Peripheral blood smear.
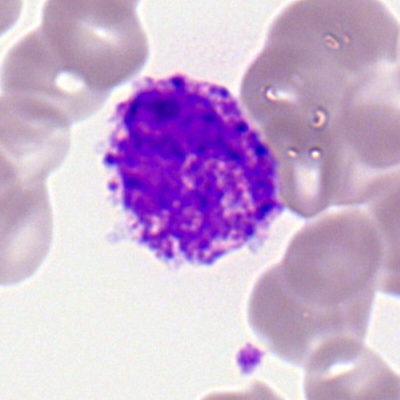
Classification: basophilic granulocyte.